Bone marrow aspirate smear — 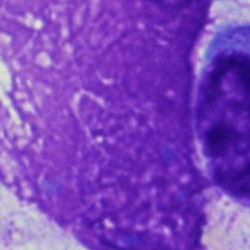
Cell type = artifact.